Bone marrow aspirate smear — 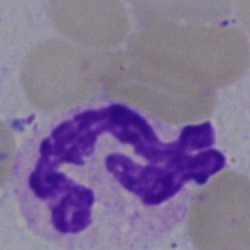 The cell shown is a polymorphonuclear neutrophil.